Peripheral blood smear
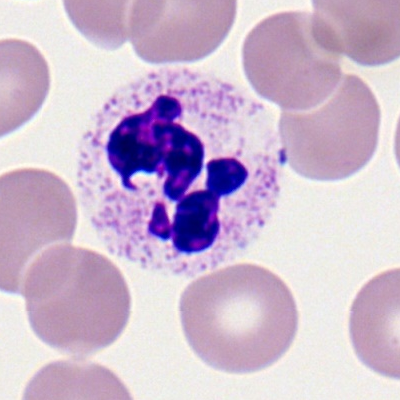 The cell shown is a neutrophil (segmented).